Bone marrow smear — 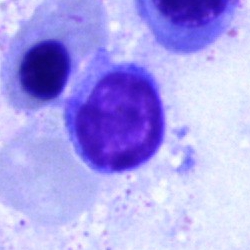
Q: What is shown here?
A: A lymphocyte.